Pappenheim-stained; bone marrow smear.
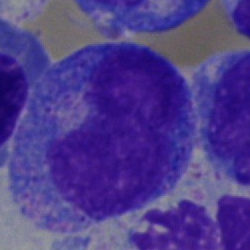Q: What cell is this?
A: Promyelocyte.